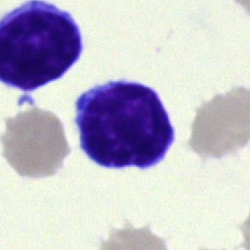

{"cell_type": "lymphocyte"}